250×250 px. Bone marrow aspirate smear. May-Grünwald-Giemsa/Pappenheim stain.
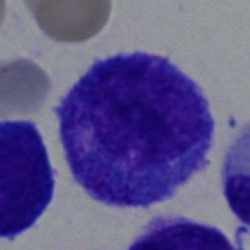
Q: Identify the cell.
A: A progranulocyte.